Bone marrow smear: 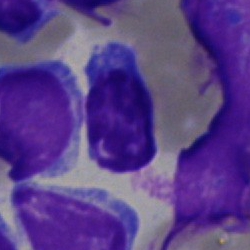

Impression — lymphocyte.